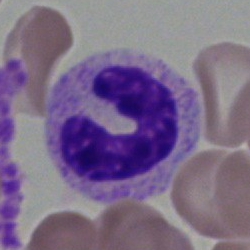
Q: What cell is this?
A: A band neutrophil.